Bone marrow smear. May-Grünwald-Giemsa stain:
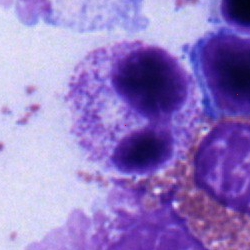 Specimen: bone marrow aspirate smear.
Cell type: segmented neutrophil.
Lineage: myeloid.